Bone marrow smear:
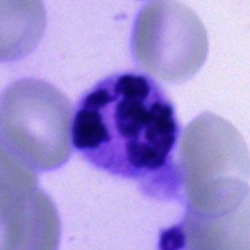 {"cell_type": "polymorphonuclear neutrophil", "lineage": "myeloid"}